Pappenheim-stained · 40× oil immersion · bone marrow aspirate smear: 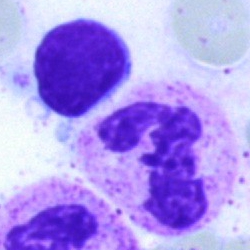Segmented neutrophil.